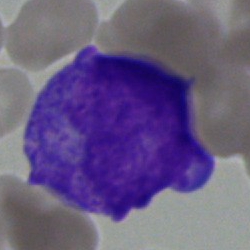
Cell — blast cell.